Bone marrow aspirate smear — 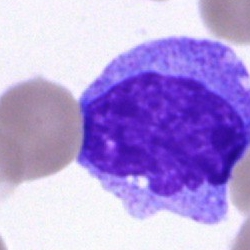Cell at the center identified as a monocyte.